MGG-stained; bone marrow smear.
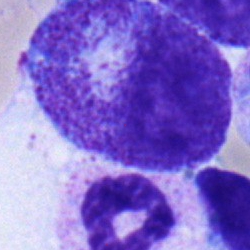
Q: Identify the cell.
A: A promyelocyte.